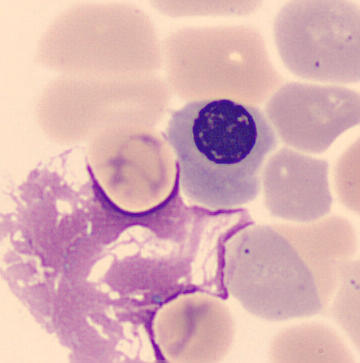
Morphology consistent with an erythroblast.
Peripheral blood film.